Bone marrow aspirate smear: 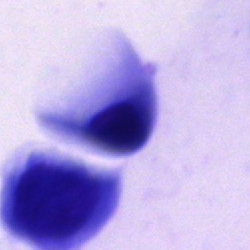The cell type is artifact.